Bone marrow smear — 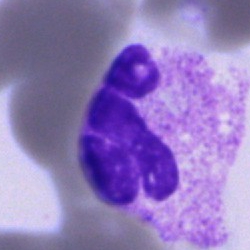
Impression → polymorphonuclear neutrophil.